Bone marrow aspirate smear.
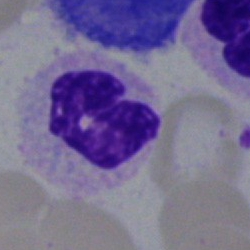 This is a segmented neutrophil.